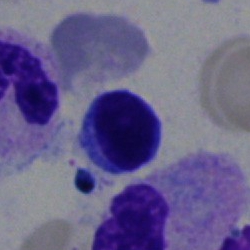 The cell shown is a lymphocyte.